Bone marrow aspirate smear · 40× oil immersion.
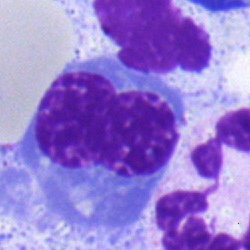

Specimen: bone marrow smear.
Morphological class: normoblast.
Lineage: erythroid.